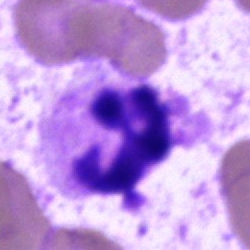 Q: What is shown here?
A: A segmented neutrophil.